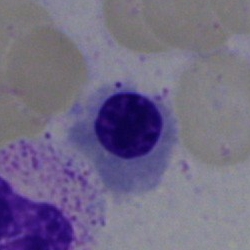 Morphology consistent with a nucleated red blood cell.